Bone marrow aspirate smear: 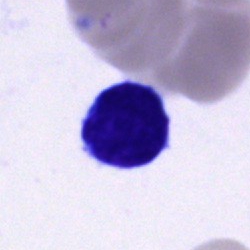

Specimen: bone marrow aspirate smear.
Classification: lymphocyte.